Pappenheim-stained · bone marrow smear.
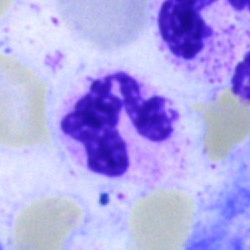The cell type is polymorphonuclear neutrophil.